Single-cell crop; bone marrow aspirate smear; May-Grünwald-Giemsa/Pappenheim stain: 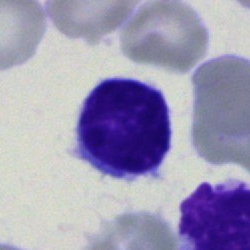

Morphological class — lymphocyte.